Bone marrow smear:
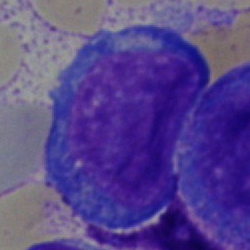Q: What is shown here?
A: A proerythroblast.